40× oil immersion · bone marrow smear · image size 250×250
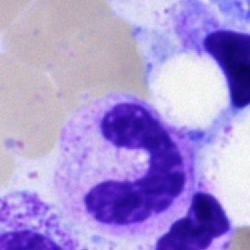A neutrophil (band).